Peripheral blood smear. 400×400: 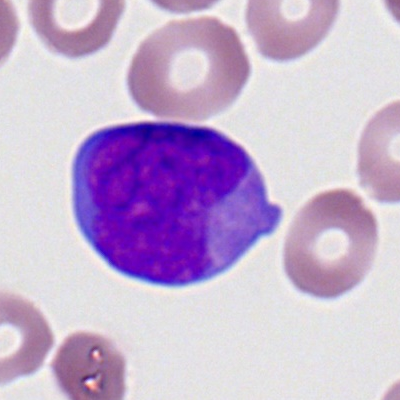
Specimen: peripheral blood smear.
Morphological class: myeloblast.